Bone marrow smear · 250×250 · May-Grünwald-Giemsa/Pappenheim stain: 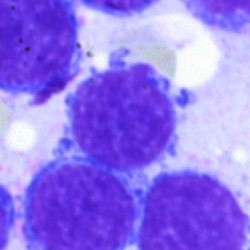 Q: What is shown here?
A: A lymphocyte.